Bone marrow smear: 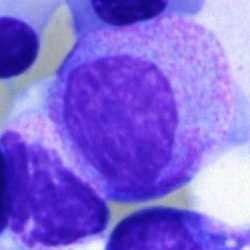This is a myelocyte.